Single-cell crop · bone marrow smear — 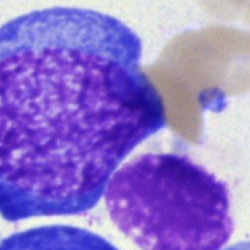Impression → blast cell.